Field centered on one cell; bone marrow aspirate smear; 250×250.
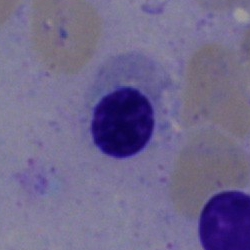 Morphology → nucleated red cell.